40× objective, oil immersion. Bone marrow aspirate smear — 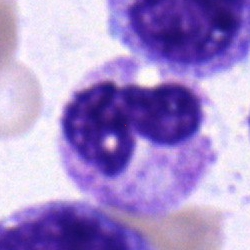Cell at the center identified as a band-form neutrophil.